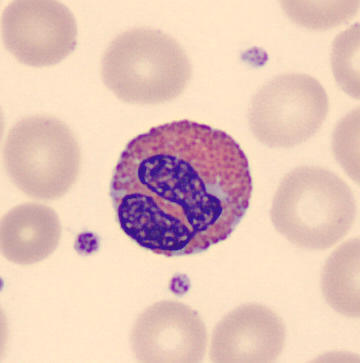
The cell shown is an eosinophil.